Brightfield microscopy, 40× oil immersion · 250×250 · bone marrow aspirate smear:
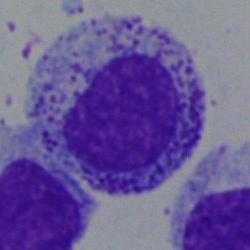

Q: What is the morphological classification of this cell?
A: It is a myelocyte.